Bone marrow aspirate smear:
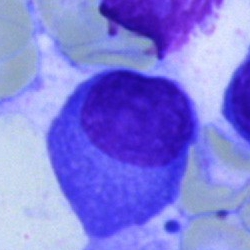
Specimen: bone marrow smear.
Cell type: plasma cell.
Lineage: lymphoid.